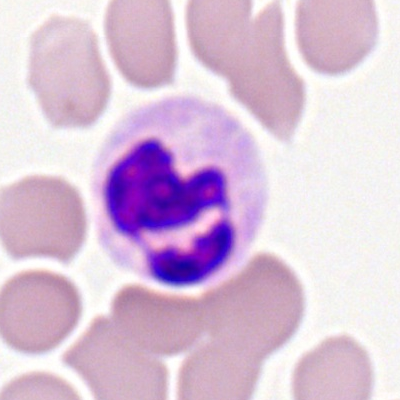
Classification: polymorphonuclear neutrophil.